Brightfield microscopy, 40× oil immersion; bone marrow smear — 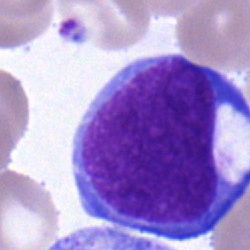
Q: What is shown here?
A: This is a blast.